Field centered on one cell · bone marrow smear — 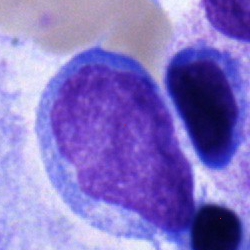

Cell type — blast.